Bone marrow smear
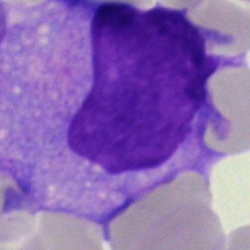

Cell = monocyte.